Bone marrow smear. 40× oil immersion.
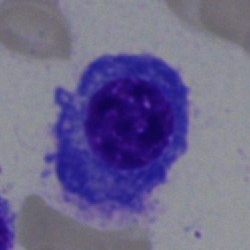

Classification = plasmacyte.